Image size 250×250. Bone marrow smear. 40× objective, oil immersion: 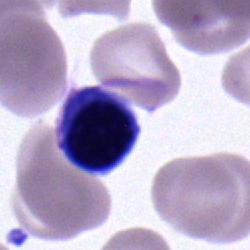Q: What type of cell is this?
A: It is a lymphocyte.